Bone marrow smear. Pappenheim-stained:
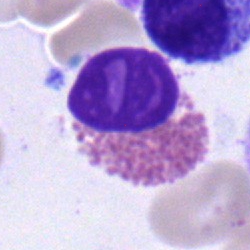Morphology → eosinophilic granulocyte.